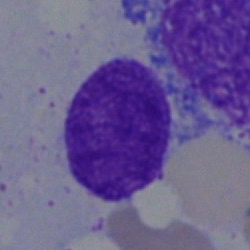
Lymphocyte.